Bone marrow aspirate smear:
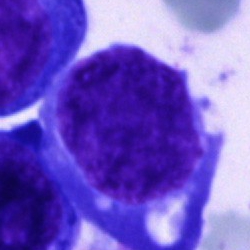Specimen: bone marrow smear.
Cell type: blast cell.